Bone marrow aspirate smear:
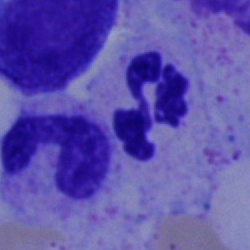 A polymorphonuclear neutrophil.